Bone marrow smear. MGG-stained:
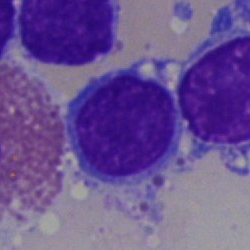The cell is lymphocyte.